Peripheral blood film. Cropped around one cell:
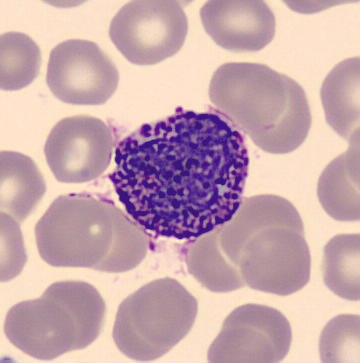

Q: What is the morphological classification of this cell?
A: A basophilic granulocyte.